Bone marrow smear. 40× oil immersion
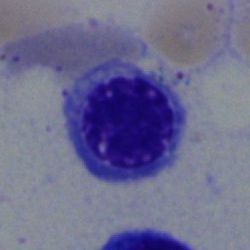Showing an erythroblast.